Bone marrow smear: 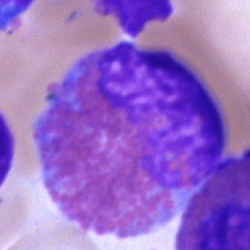
Q: What is the morphological classification of this cell?
A: It is an eosinophil.